Bone marrow aspirate smear.
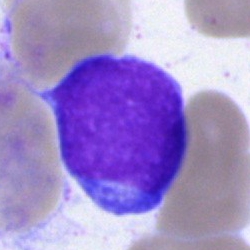

Cell: blast cell.